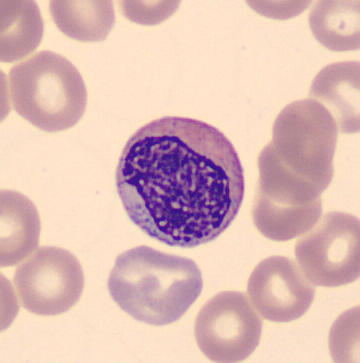Morphology — myelocyte.
Image: Peripheral blood smear. MGG-stained.